Bone marrow smear
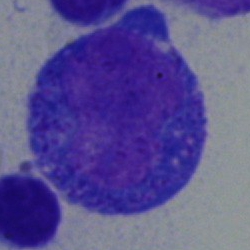
Cell = progranulocyte.